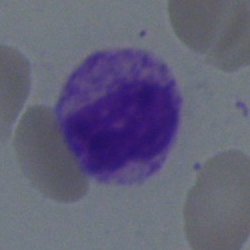

Cell = metamyelocyte.